Brightfield microscopy, 40× oil immersion. Bone marrow aspirate smear.
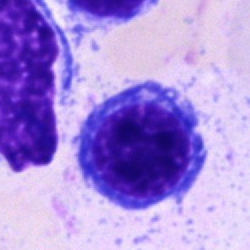
Specimen: bone marrow smear.
Cell type: nucleated red cell.